Bone marrow smear. Single-cell crop:
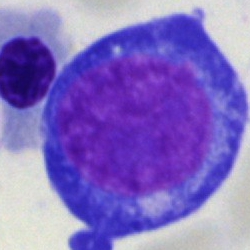A proerythroblast.